Bone marrow smear:
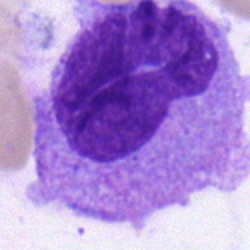 {"cell_type": "monocyte"}